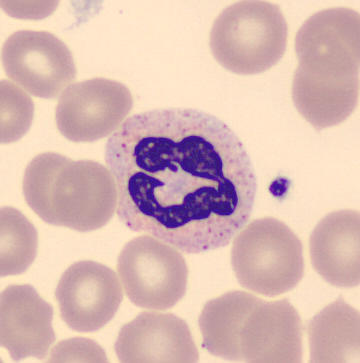

Image: Cropped around one cell; peripheral blood smear. Q: What type of cell is this?
A: This is a neutrophil (segmented).